Bone marrow aspirate smear.
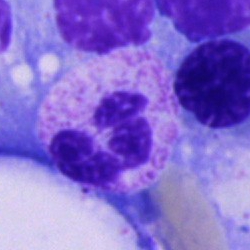Q: What cell is this?
A: This is a neutrophil (segmented).